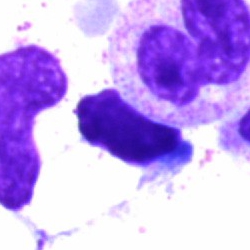
Q: Which cell type is shown here?
A: A lymphocyte.